Peripheral blood smear
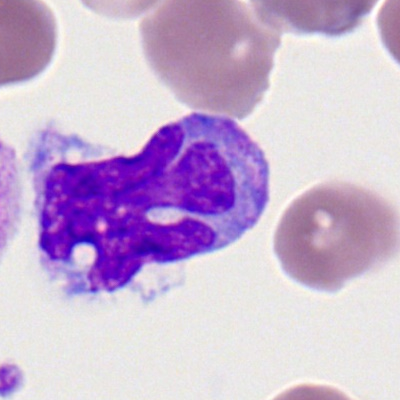
Q: What is the morphological classification of this cell?
A: Monocyte.